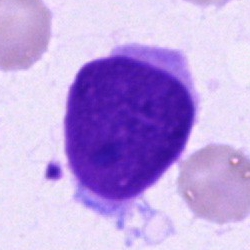{"cell_type": "artefact"}